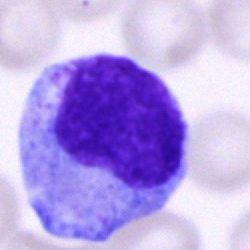

The morphological class is promyelocyte.